Field centered on one cell; bone marrow aspirate smear
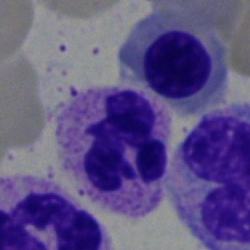
Showing an erythroblast.